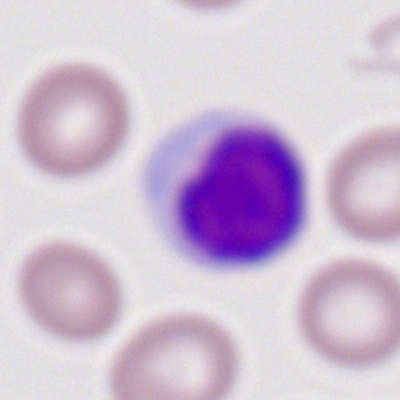

Showing a typical lymphocyte.